Bone marrow aspirate smear — 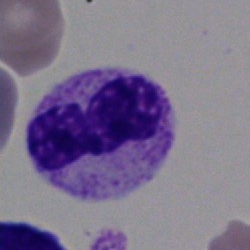
The cell shown is a neutrophil (segmented).